Bone marrow aspirate smear:
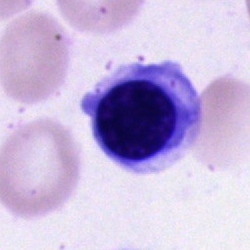
Specimen: bone marrow smear.
Morphological class: nucleated red blood cell.